Bone marrow aspirate smear — 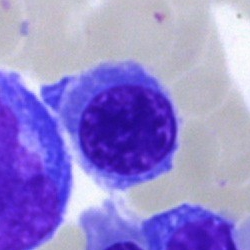 This is a nucleated red blood cell.